Peripheral blood film:
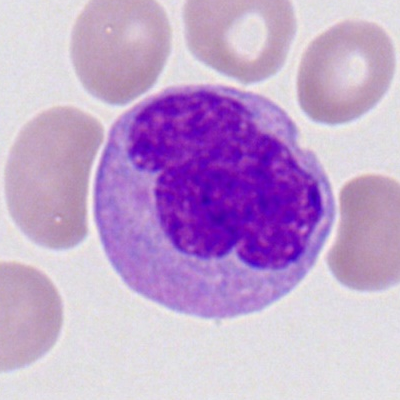Specimen: peripheral blood film.
Cell type: monocyte.
Lineage: myeloid.